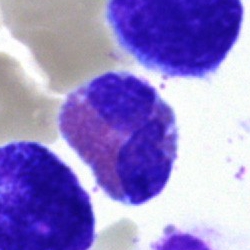 Morphology consistent with an eosinophilic granulocyte.